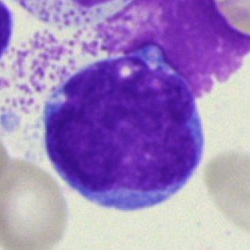 Morphology — blast cell.